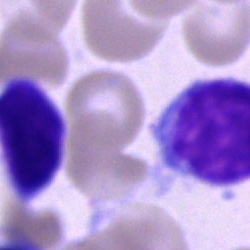
Morphology → lymphocyte.